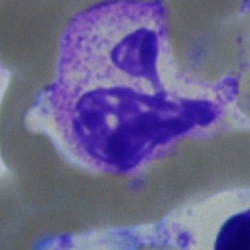Single-cell crop from a bone marrow smear: polymorphonuclear neutrophil.